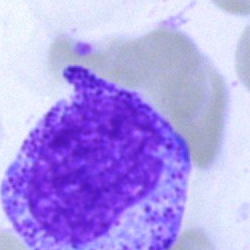 Cell at the center identified as a myelocyte.